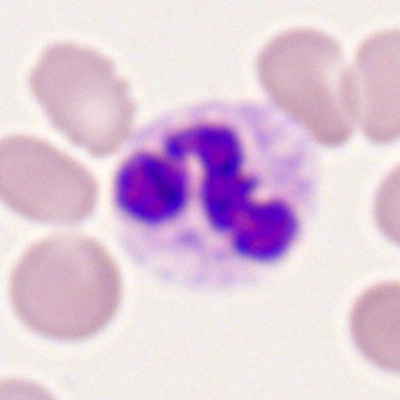 Peripheral blood smear showing a neutrophil (segmented).